Bone marrow aspirate smear: 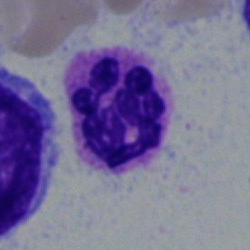

Morphological class: neutrophil (segmented).